Bone marrow smear
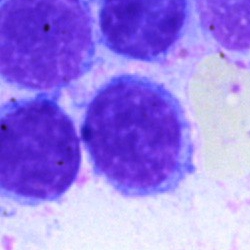This is a lymphocyte.